Bone marrow aspirate smear.
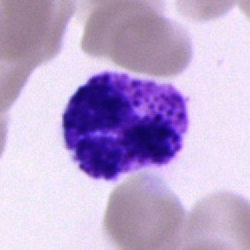
{"cell_type": "polymorphonuclear neutrophil", "lineage": "myeloid"}